Bone marrow aspirate smear; image size 250×250; May-Grünwald-Giemsa/Pappenheim stain: 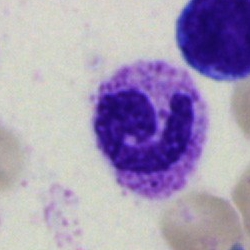

Classification: neutrophil (segmented).